Bone marrow smear
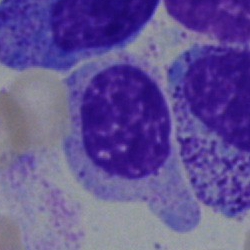
A myelocyte.